Bone marrow smear.
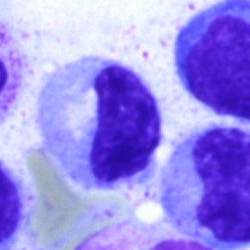

Q: Which cell type is shown here?
A: It is a stab cell.